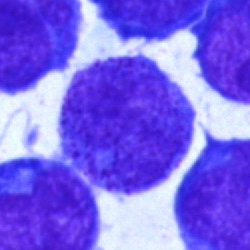

Classification = blast.